Bone marrow smear. Field centered on one cell — 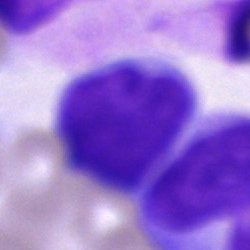
This is an unidentifiable cell.